Bone marrow aspirate smear. Image size 250×250. MGG-stained
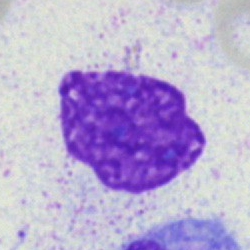Classification — artifact.